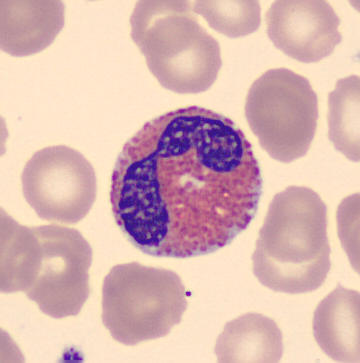

Q: Which cell type is shown here?
A: An eosinophilic granulocyte.

Peripheral blood smear.